Peripheral blood film: 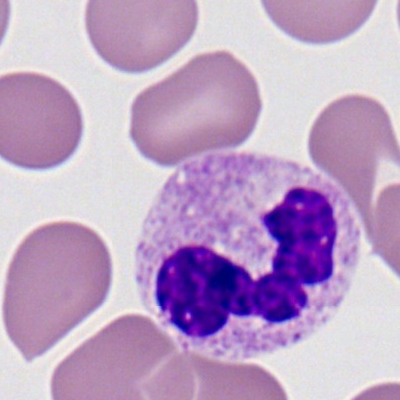 Morphological class — neutrophil (segmented).